Peripheral blood film.
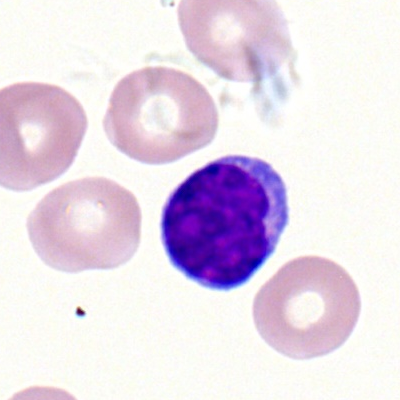Morphology consistent with a lymphocyte.